Cropped around one cell. Bone marrow aspirate smear — 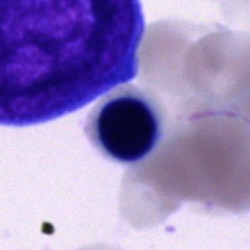Q: Which cell type is shown here?
A: It is an unidentifiable cell.